Single-cell crop. Bone marrow smear
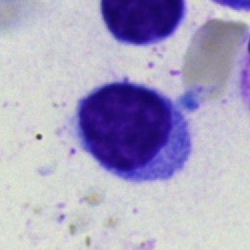
Morphology → lymphocyte.